40× oil immersion. Bone marrow smear — 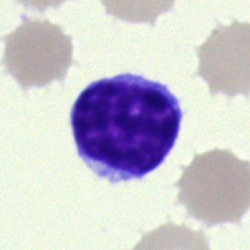 Q: What type of cell is this?
A: Lymphocyte.